Peripheral blood film; 400×400 px — 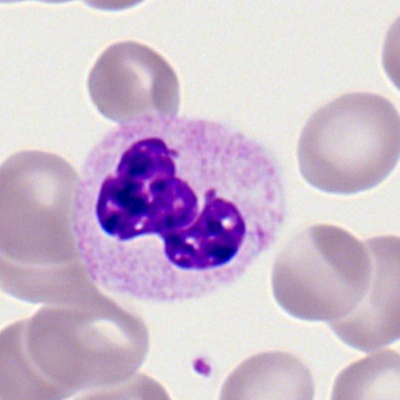

Cell type: segmented neutrophil.